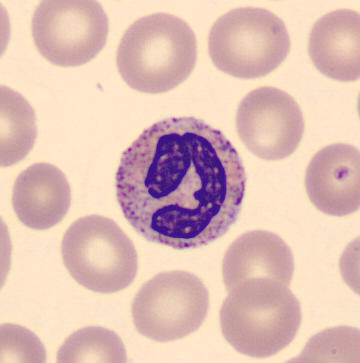Cell at the center identified as a neutrophil (band).
Preparation: Peripheral blood film.